Bone marrow smear
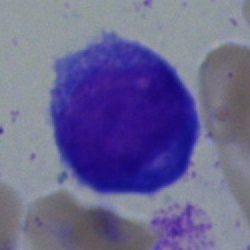Q: Identify the cell.
A: It is a blast.